Bone marrow smear.
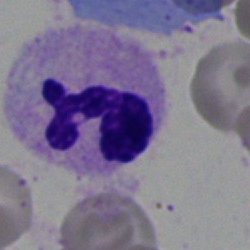

This is a polymorphonuclear neutrophil.